Peripheral blood smear: 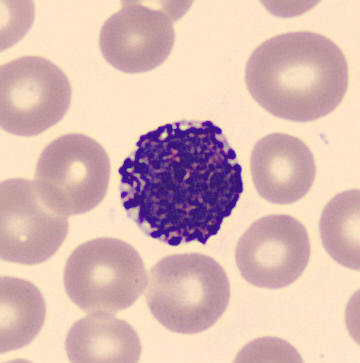

Impression — basophil.